Bone marrow aspirate smear.
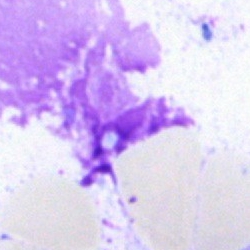 The morphological class is artifact.